Pappenheim-stained. Brightfield, 40× oil-immersion objective. Bone marrow smear
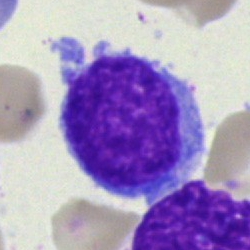 {"cell_type": "blast"}